250 by 250 pixels; cropped around one cell; bone marrow aspirate smear
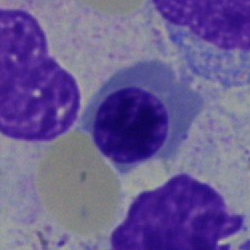

Specimen: bone marrow aspirate smear.
Morphological class: normoblast.
Lineage: erythroid.